Bone marrow aspirate smear. 40× objective, oil immersion.
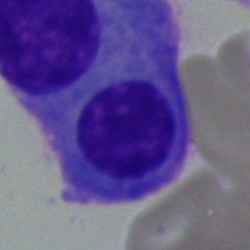 Impression — plasmacyte.